Bone marrow smear
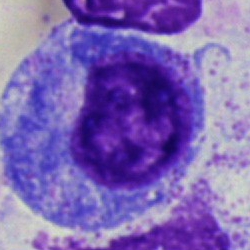 Specimen: bone marrow smear.
Classification: promyelocyte.